Bone marrow smear: 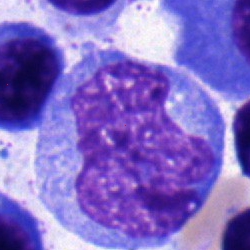
Specimen: bone marrow smear.
Classification: blast cell.